100× objective, oil immersion · Romanowsky stain · peripheral blood film.
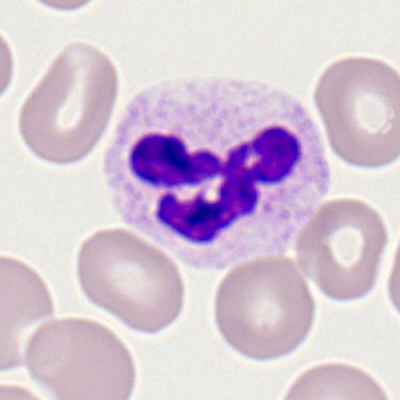 {"cell_type": "neutrophil (segmented)", "lineage": "myeloid"}